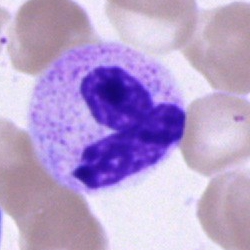
Bone marrow smear showing a polymorphonuclear neutrophil.